Bone marrow aspirate smear
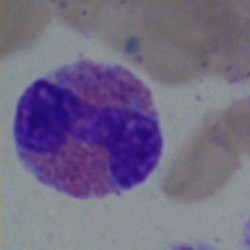 Specimen: bone marrow smear.
Morphological class: eosinophilic granulocyte.